Bone marrow aspirate smear.
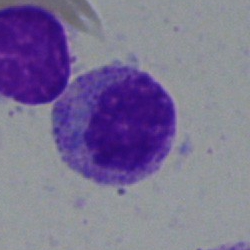 Showing a myelocyte.